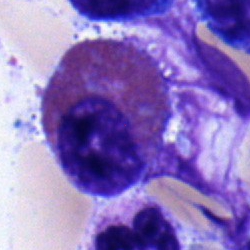Eosinophil.